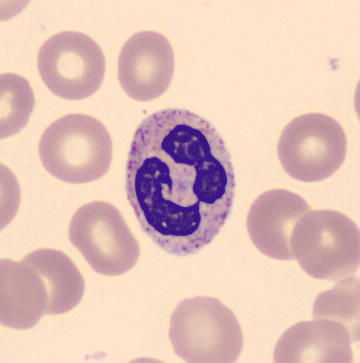
Morphology consistent with a polymorphonuclear neutrophil.

Preparation: MGG-stained · peripheral blood smear.